Bone marrow smear. 250×250
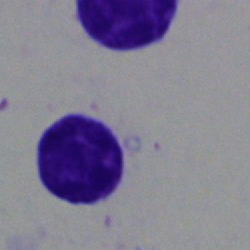

Showing a lymphocyte.